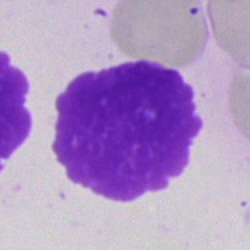

Q: What is shown here?
A: This is an artefact.